Image size 250×250; bone marrow smear.
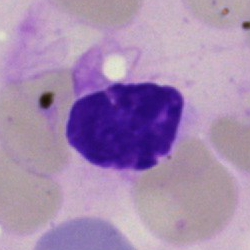
Showing an artifact.